Bone marrow smear; cell of interest centered in the field:
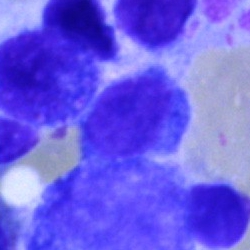Lymphocyte.